Bone marrow aspirate smear
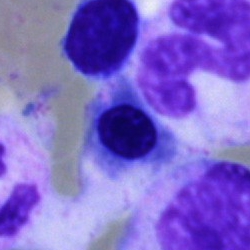

Morphology consistent with a nucleated red cell.